Bone marrow aspirate smear · cropped around one cell:
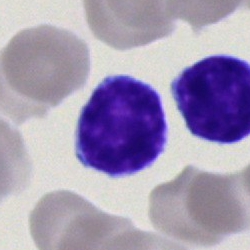Morphological class = lymphocyte.